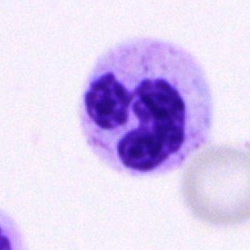

Bone marrow aspirate smear, cell at the center — segmented neutrophil.